Bone marrow aspirate smear — 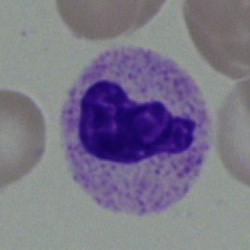 Cell: polymorphonuclear neutrophil.